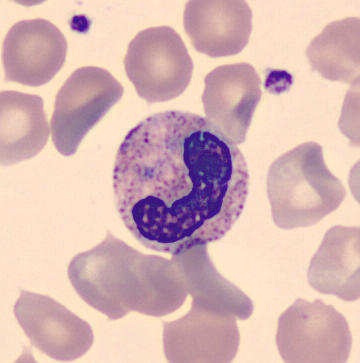

Peripheral blood film.
Classification = stab cell.